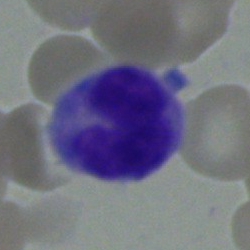

Impression → monocyte.